360 by 363 pixels. Single-cell crop. Peripheral blood film
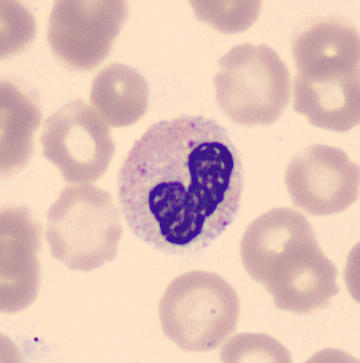

The morphological class is stab cell.